Bone marrow aspirate smear · May-Grünwald-Giemsa/Pappenheim stain.
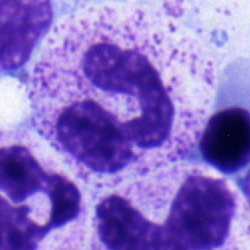Impression → segmented neutrophil.